Bone marrow aspirate smear
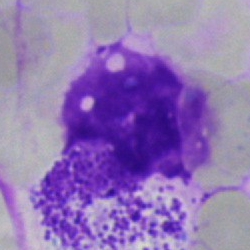Morphology → artifact.